Bone marrow aspirate smear.
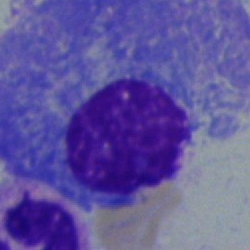

Showing a plasma cell.